250×250 · bone marrow aspirate smear · brightfield, 40× oil-immersion objective — 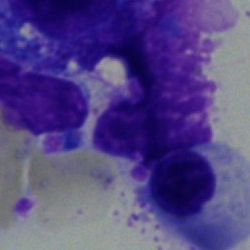 Specimen: bone marrow smear.
Morphological class: erythroblast.